250 by 250 pixels · bone marrow smear.
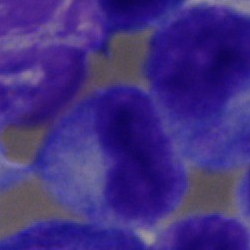

Metamyelocyte.